May-Grünwald-Giemsa stain; bone marrow aspirate smear — 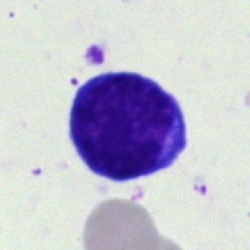 Specimen: bone marrow aspirate smear.
Morphological class: lymphocyte.
Lineage: lymphoid.